Bone marrow smear · Pappenheim-stained · cell of interest centered in the field: 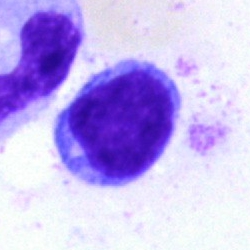
Classification = lymphocyte.